Bone marrow smear: 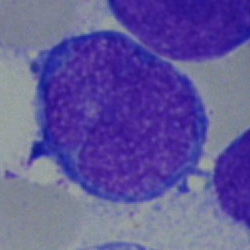

{"cell_type": "blast"}